Peripheral blood film.
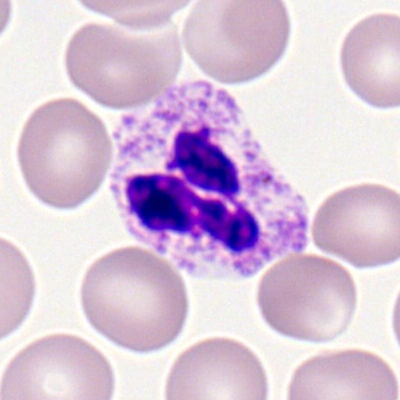{"cell_type": "neutrophil (segmented)", "lineage": "myeloid"}